Brightfield, 40× oil-immersion objective. Bone marrow smear. 250×250: 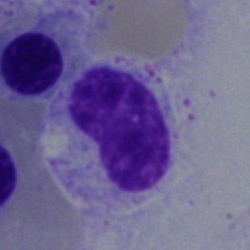 Specimen: bone marrow smear.
Morphological class: band neutrophil.
Lineage: myeloid.